Bone marrow smear · MGG-stained:
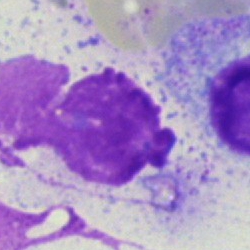

Cell = artifact.